Bone marrow smear; 250 by 250 pixels
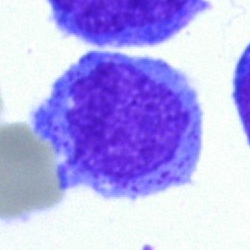

Morphology consistent with a blast.